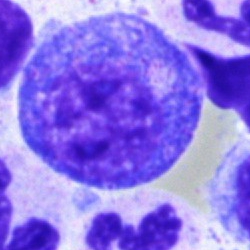
This is a progranulocyte.